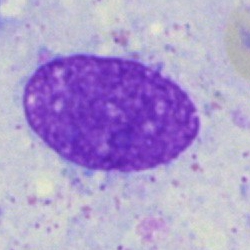Morphology → artifact.